Pappenheim-stained; bone marrow smear; 40× oil immersion.
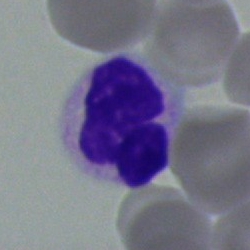
Segmented neutrophil.